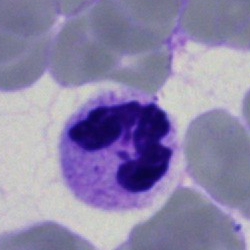Morphological class — segmented neutrophil.